MGG-stained; bone marrow aspirate smear.
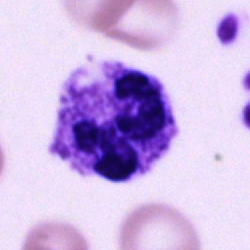Morphology consistent with a neutrophil (segmented).